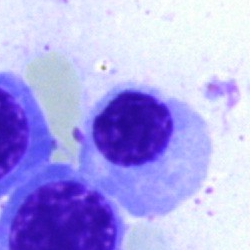

Cell: nucleated red blood cell.